Bone marrow smear · brightfield microscopy, 40× oil immersion: 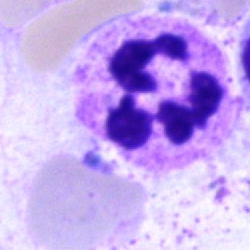Q: What is shown here?
A: This is a polymorphonuclear neutrophil.